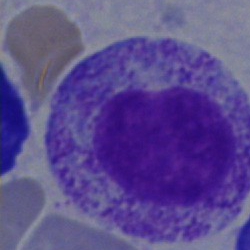{"cell_type": "myelocyte", "lineage": "myeloid"}